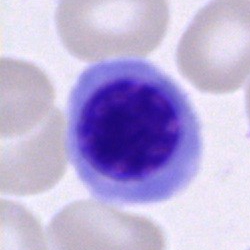 Bone marrow smear showing a nucleated red cell.